Bone marrow smear:
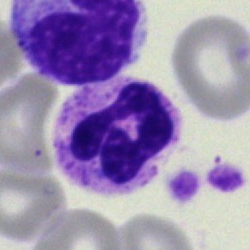 Polymorphonuclear neutrophil.